Bone marrow aspirate smear.
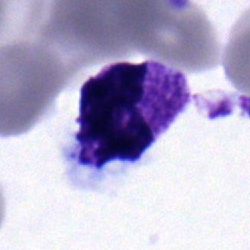
The morphological class is neutrophil (segmented).